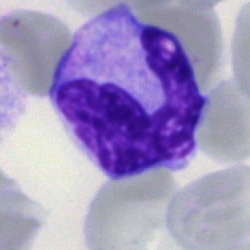Morphological class: monocyte.